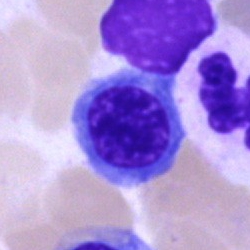 A normoblast on a bone marrow smear.